Bone marrow aspirate smear. Cropped around one cell. 40× objective, oil immersion
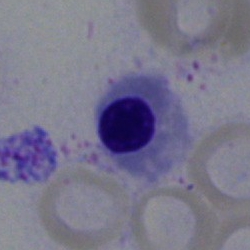

Morphological class = erythroblast.